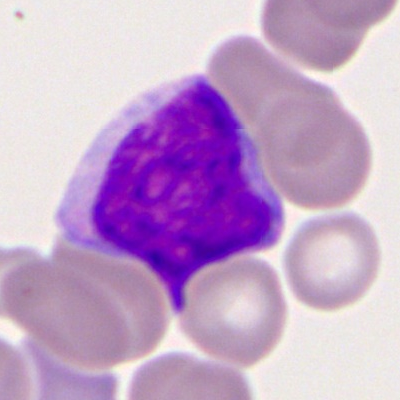 Q: What is the morphological classification of this cell?
A: A myeloid blast.